Brightfield microscopy, 40× oil immersion · bone marrow aspirate smear · Pappenheim-stained — 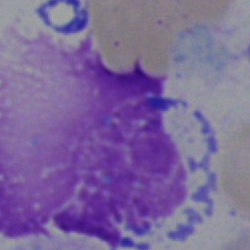
Cell: artifact.